Cropped around one cell · bone marrow smear · 250 by 250 pixels — 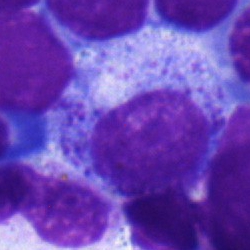Specimen: bone marrow smear.
Cell: myelocyte.